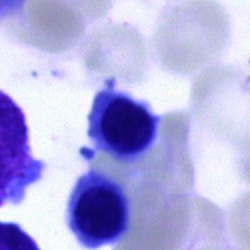 The morphological class is normoblast.